Field centered on one cell · bone marrow smear:
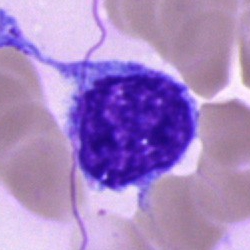 The morphological class is lymphocyte.